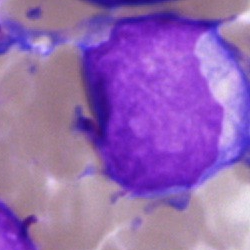 Q: Which cell type is shown here?
A: Blast.